Bone marrow aspirate smear
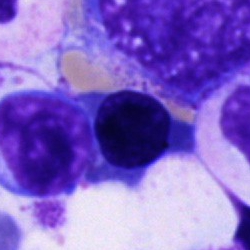
The cell is unidentifiable cell.